Bone marrow smear.
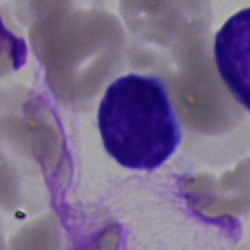
Specimen: bone marrow smear.
Classification: lymphocyte.